Field centered on one cell. Bone marrow smear — 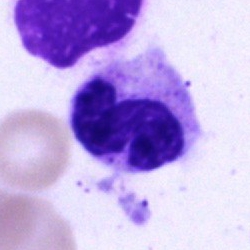Showing a segmented neutrophil.